Bone marrow aspirate smear.
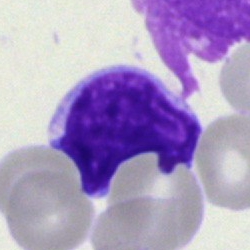

Cell at the center identified as a blast.